Bone marrow smear; brightfield microscopy, 40× oil immersion.
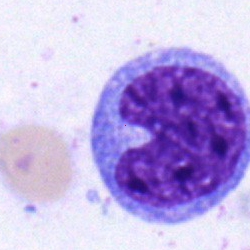

Monocyte.